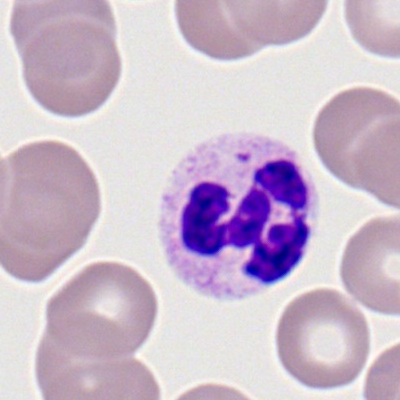Classification = polymorphonuclear neutrophil.